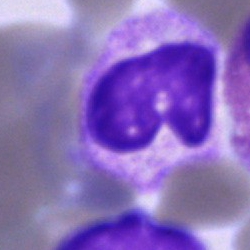

Bone marrow aspirate smear, cell at the center — polymorphonuclear neutrophil.